Peripheral blood smear:
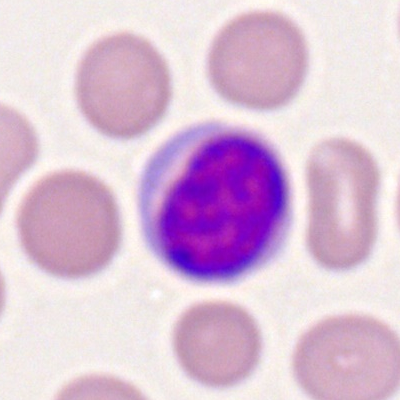
Morphological class = lymphocyte.